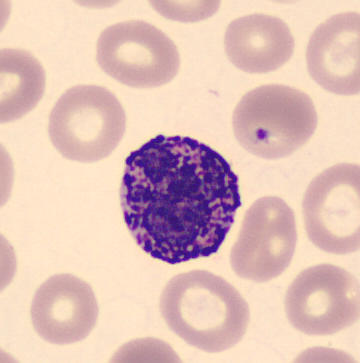
Classification: basophilic granulocyte.